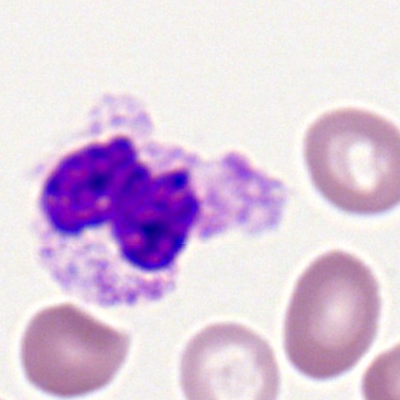
Q: Which cell type is shown here?
A: Segmented neutrophil.